Bone marrow aspirate smear. 250 by 250 pixels
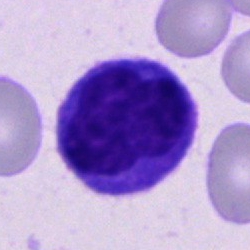Cell = monocyte.